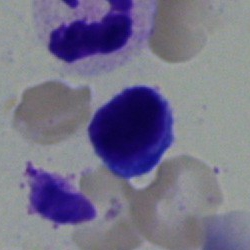

A lymphocyte.